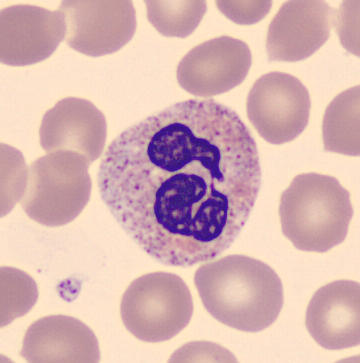 Cell type — segmented neutrophil.